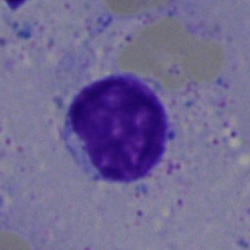
The cell shown is a lymphocyte.